May-Grünwald-Giemsa stain; cropped around one cell; bone marrow aspirate smear
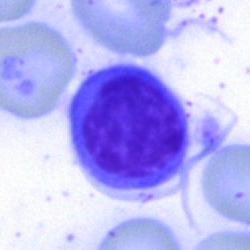 Cell at the center identified as a lymphocyte.